Bone marrow smear — 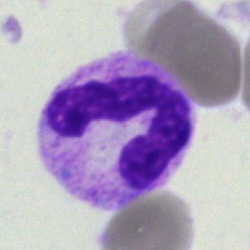Cell = segmented neutrophil.